Bone marrow aspirate smear:
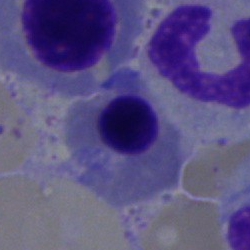
{"cell_type": "erythroblast"}